Bone marrow aspirate smear. Cell of interest centered in the field. 250×250 px:
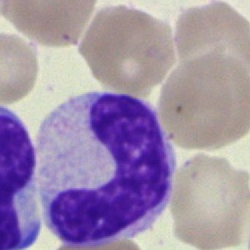A stab cell.